Bone marrow smear · Pappenheim-stained:
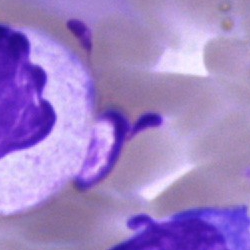
Morphology — unidentifiable cell.